Bone marrow smear — 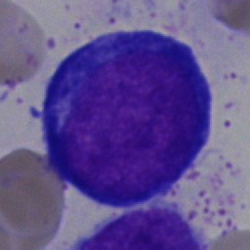Q: What cell is this?
A: A proerythroblast.